Peripheral blood smear
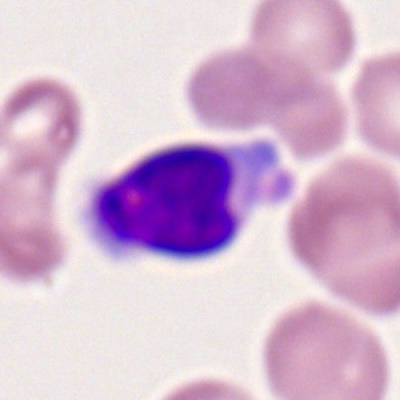

Q: What is the morphological classification of this cell?
A: Lymphocyte.